Bone marrow smear — 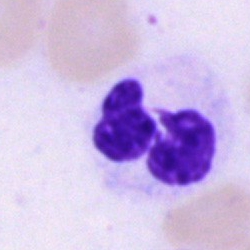

Morphology — segmented neutrophil.